Brightfield microscopy, 40× oil immersion. Bone marrow smear. Image size 250×250.
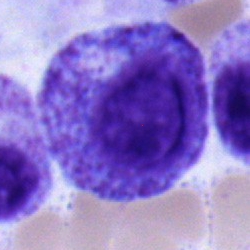

Morphology → myelocyte.